Bone marrow aspirate smear — 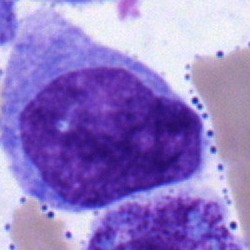

Morphology — blast.